Bone marrow smear · 250×250 px.
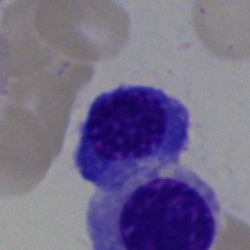 Classification = erythroblast.